May-Grünwald-Giemsa/Pappenheim stain; bone marrow smear: 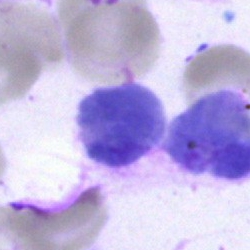 An artefact.